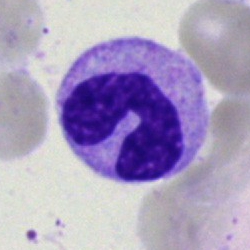
Q: Identify the cell.
A: It is a neutrophil (segmented).